Bone marrow aspirate smear. 250×250. Pappenheim-stained — 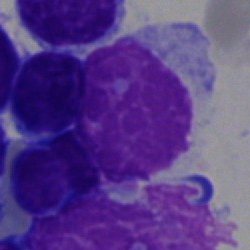

The cell shown is an artefact.